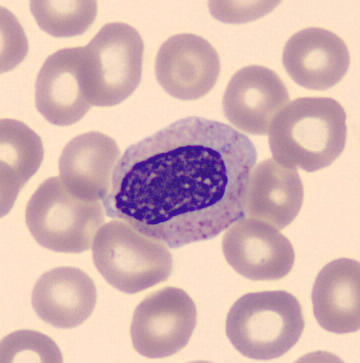 Peripheral blood film · May-Grünwald-Giemsa-stained.

Morphology — myelocyte.